Image size 250×250 · bone marrow aspirate smear · cropped around one cell.
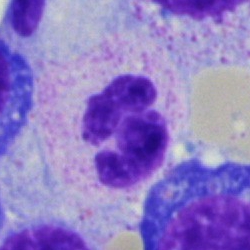
The cell shown is a neutrophil (segmented).